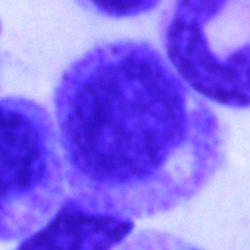

Single-cell crop from a bone marrow smear: myelocyte.